Bone marrow smear. Brightfield microscopy, 40× oil immersion: 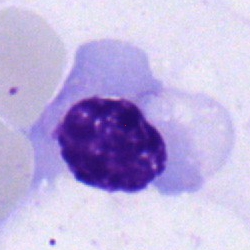
Specimen: bone marrow smear.
Cell type: nucleated red blood cell.
Lineage: erythroid.